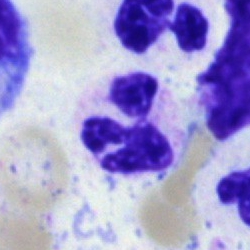

Bone marrow smear showing a neutrophil (segmented).